Cropped around one cell · MGG-stained · bone marrow smear
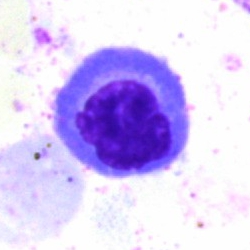
The cell shown is a plasmacyte.